Bone marrow smear — 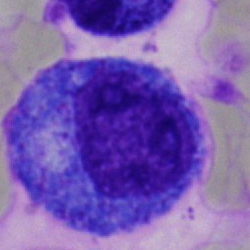

Specimen: bone marrow smear.
Cell: promyelocyte.
Lineage: myeloid.